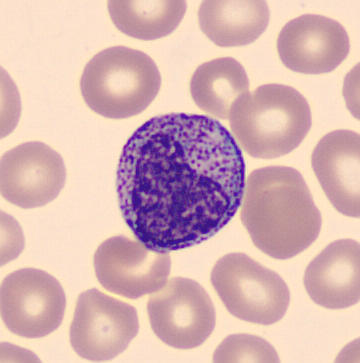Morphology → myelocyte.